Bone marrow aspirate smear:
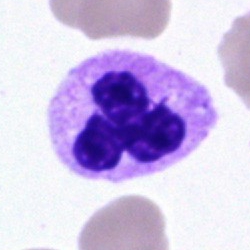

This is a neutrophil (segmented).